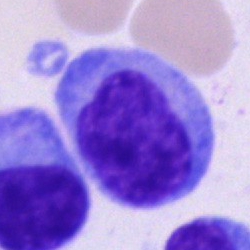Bone marrow aspirate smear, cell at the center — plasmacyte.